Bone marrow smear
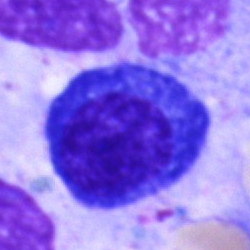
Cell type — plasmacyte.